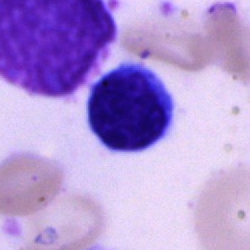 The cell is lymphocyte.